M8 digital microscope (Precipoint), 100× oil immersion · peripheral blood film: 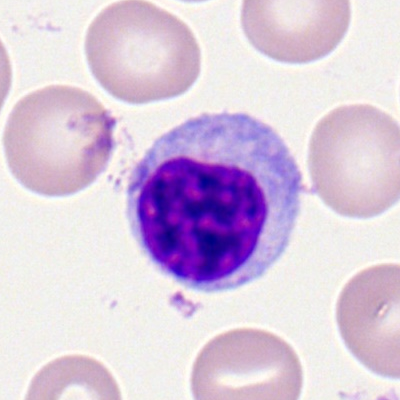 The cell shown is a lymphocyte.